Bone marrow aspirate smear · field centered on one cell — 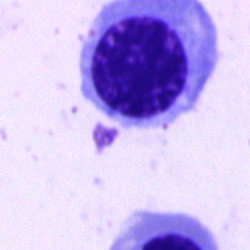 Classification: erythroblast.